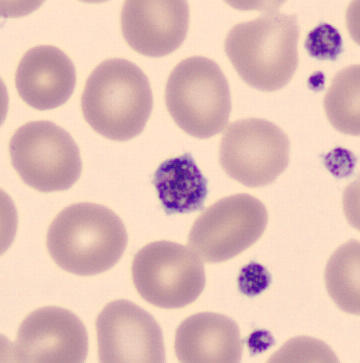
Morphology consistent with a platelet.
Image: Peripheral blood film.